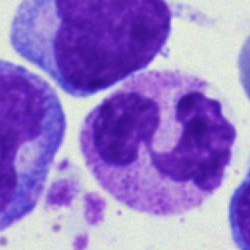 Polymorphonuclear neutrophil.